Bone marrow aspirate smear.
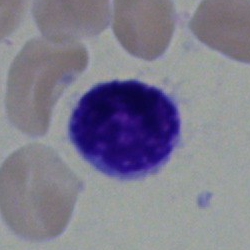
The classification is lymphocyte.